Bone marrow smear.
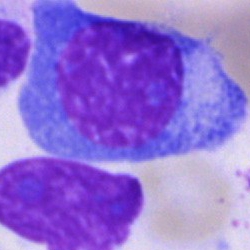
{"cell_type": "plasma cell", "lineage": "lymphoid"}